Bone marrow smear. May-Grünwald-Giemsa stain. 250×250 px:
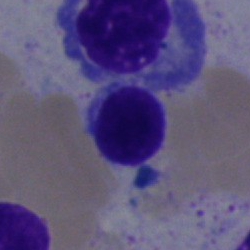
Specimen: bone marrow smear.
Cell: lymphocyte.